250×250 · bone marrow smear · brightfield microscopy, 40× oil immersion: 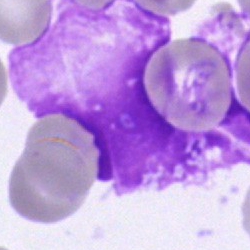

Cell at the center identified as an artefact.